Bone marrow aspirate smear:
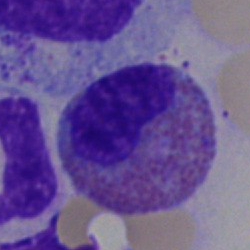 An eosinophilic granulocyte.